Bone marrow smear:
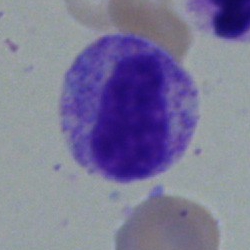

Cell type — metamyelocyte.